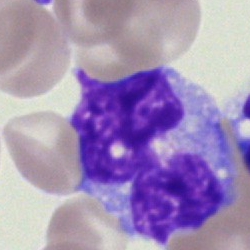

Impression → monocyte.